Bone marrow aspirate smear — 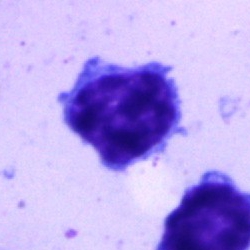

Showing a lymphocyte.